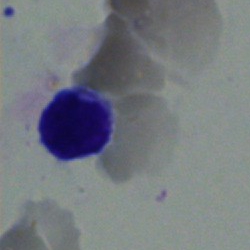

Specimen: bone marrow smear.
Morphological class: lymphocyte.